Bone marrow smear — 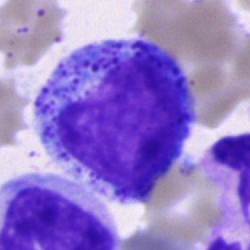 Promyelocyte.